Peripheral blood smear — 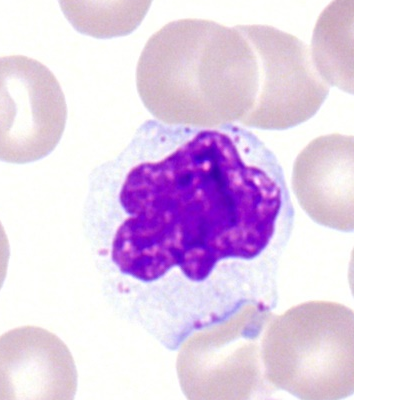 Morphology — lymphocyte.